Bone marrow smear.
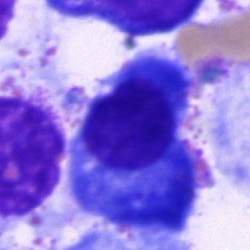
Plasma cell.